400×400 px · peripheral blood smear · cell of interest centered in the field
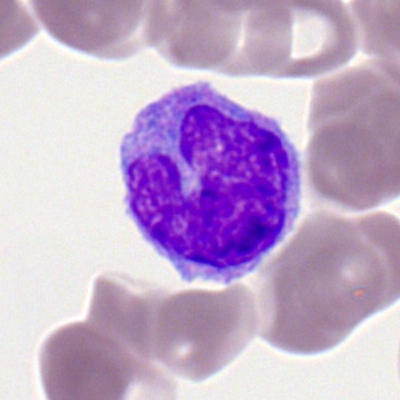
Classification — monocyte.